Bone marrow smear. Field centered on one cell: 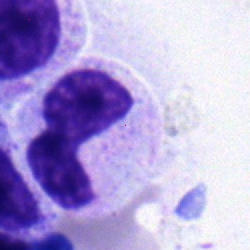
Morphology consistent with a stab cell.